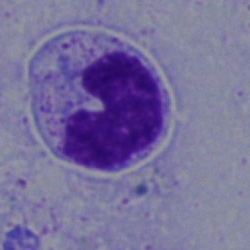Morphology — band neutrophil.